May-Grünwald-Giemsa stain; image size 250×250; bone marrow smear — 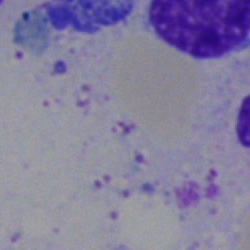
Morphology consistent with an artefact.